250×250. Bone marrow aspirate smear — 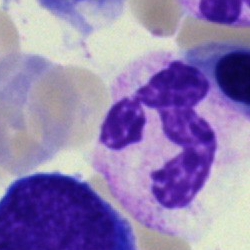Cell — polymorphonuclear neutrophil.